Bone marrow smear
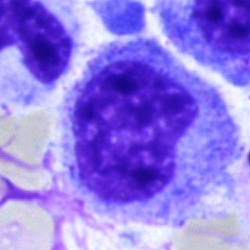
Morphology consistent with a metamyelocyte.